Bone marrow aspirate smear
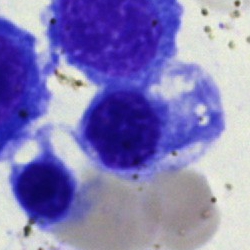

Normoblast.